Bone marrow aspirate smear
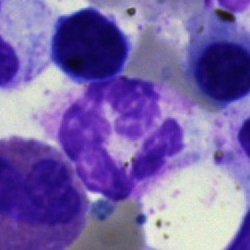Morphology — segmented neutrophil.